Bone marrow smear · brightfield microscopy, 40× oil immersion.
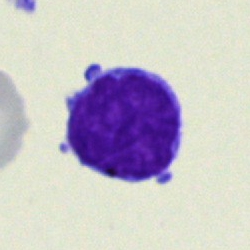

{"cell_type": "lymphocyte", "lineage": "lymphoid"}